Bone marrow aspirate smear:
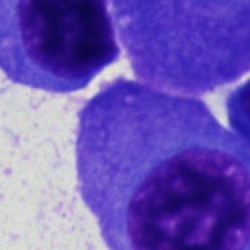

Impression → plasmacyte.